Bone marrow smear.
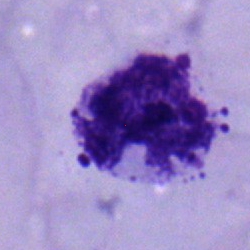 Q: What cell is this?
A: It is a segmented neutrophil.